Cell of interest centered in the field. Bone marrow aspirate smear.
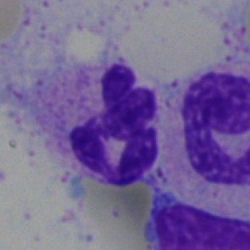

Cell type — polymorphonuclear neutrophil.